Bone marrow aspirate smear. Cell of interest centered in the field:
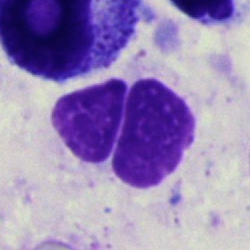 Q: What is shown here?
A: This is an artefact.